Bone marrow smear; field centered on one cell: 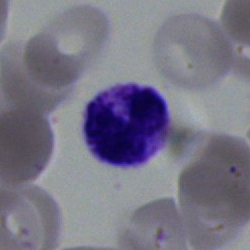Classification = polymorphonuclear neutrophil.